Bone marrow aspirate smear
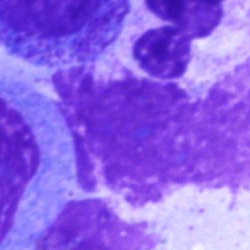Artefact.